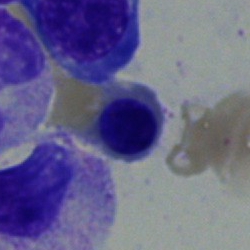

{"cell_type": "normoblast", "lineage": "erythroid"}